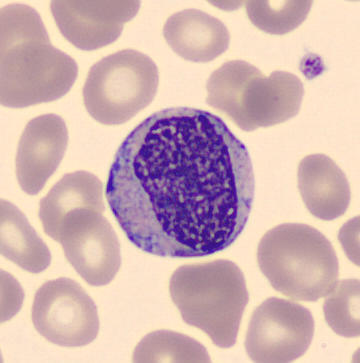A myelocyte.

Image: Image size 360×363; peripheral blood film.